Bone marrow aspirate smear. 250×250. 40× objective, oil immersion — 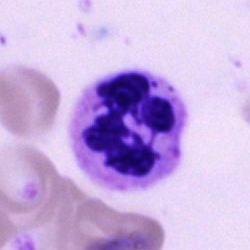The morphological class is polymorphonuclear neutrophil.